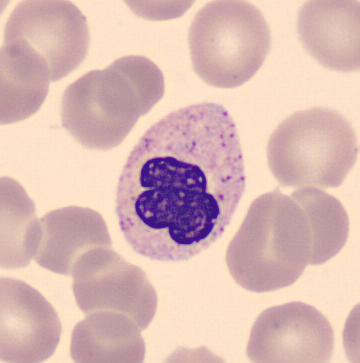Impression — neutrophil (segmented). Preparation: Cropped around one cell · MGG stain · peripheral blood film.